Bone marrow smear: 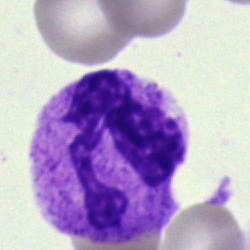 This is a segmented neutrophil.